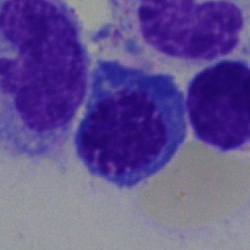 Single-cell crop from a bone marrow smear: nucleated red blood cell.